250×250 px; bone marrow smear:
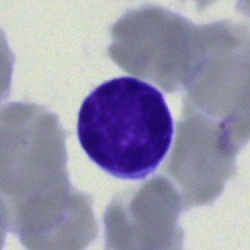 Cell type = lymphocyte.